Single-cell crop. Bone marrow aspirate smear. 250 by 250 pixels
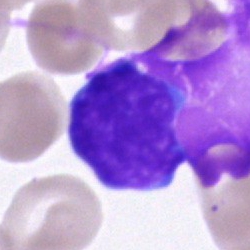
Morphology → lymphocyte.